Bone marrow smear; image size 250×250 — 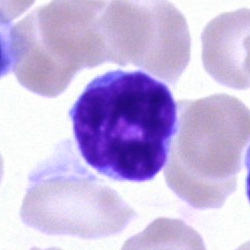
The cell shown is a lymphocyte.